Bone marrow smear
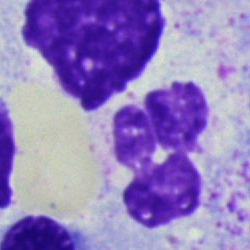 {"cell_type": "segmented neutrophil", "lineage": "myeloid"}